Peripheral blood film: 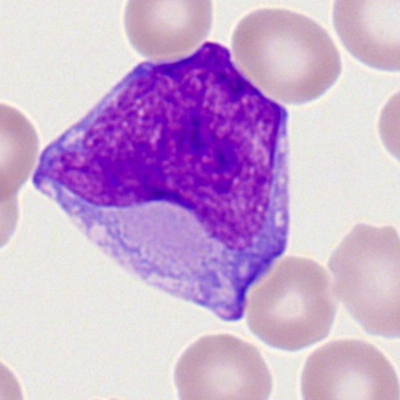 Q: What cell is this?
A: A myeloblast.